Peripheral blood smear — 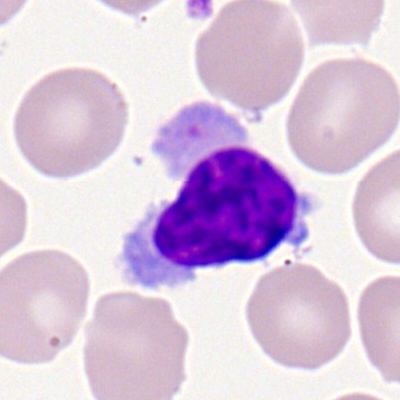 The cell is typical lymphocyte.